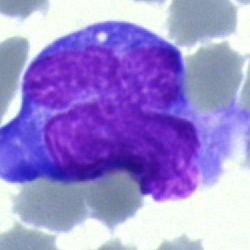 Morphology — monocyte.